Single-cell crop. Bone marrow aspirate smear:
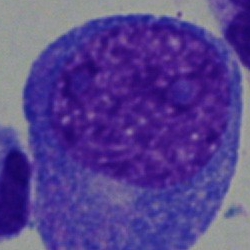

Cell type — progranulocyte.